100× oil immersion, 14.14 px/µm; field centered on one cell; peripheral blood film: 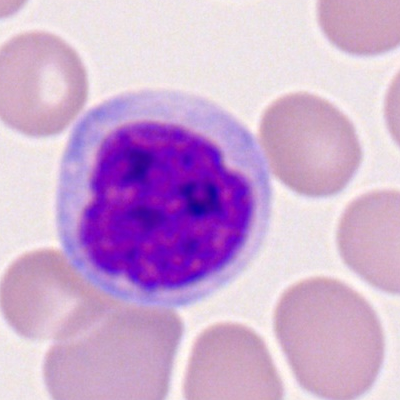This is a monocyte.